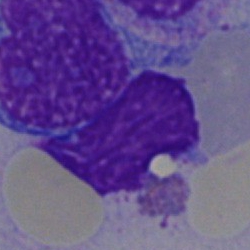

Cell at the center identified as an artifact.